Bone marrow smear · brightfield microscopy, 40× oil immersion: 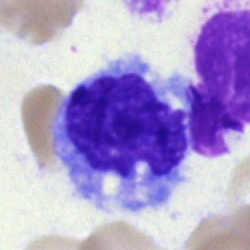Q: What cell is this?
A: It is a monocyte.